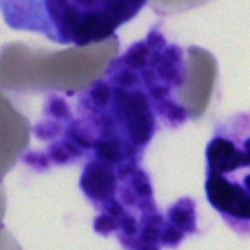
Q: What is shown here?
A: It is an artifact.